Brightfield, 40× oil-immersion objective · May-Grünwald-Giemsa stain · bone marrow aspirate smear.
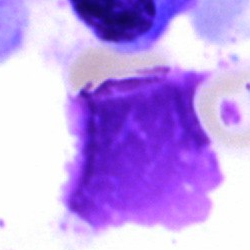
Cell type = artefact.